Bone marrow smear; single-cell crop:
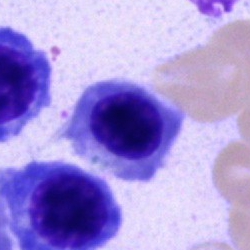Morphology → nucleated red blood cell.